Bone marrow smear; Pappenheim-stained.
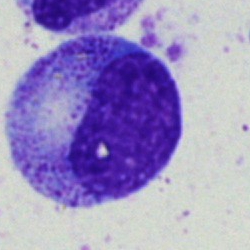
Specimen: bone marrow aspirate smear.
Cell: metamyelocyte.
Lineage: myeloid.